Bone marrow smear:
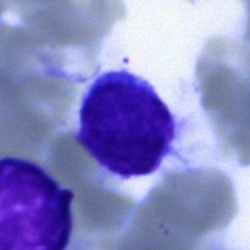 Impression — lymphocyte.